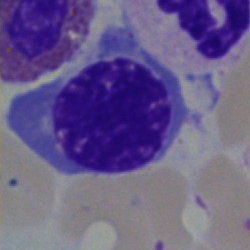 Specimen: bone marrow smear.
Cell: normoblast.